Bone marrow smear:
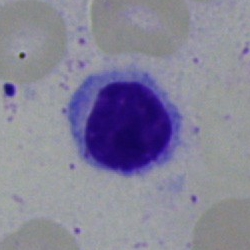
Showing a lymphocyte.